Peripheral blood smear — 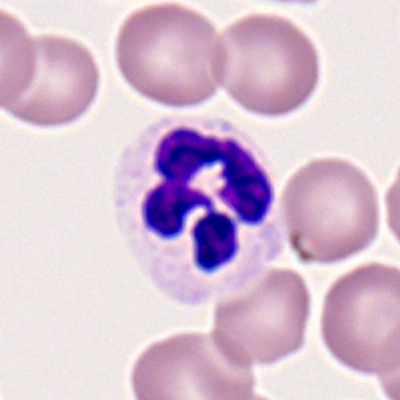A neutrophil (segmented).